Bone marrow smear — 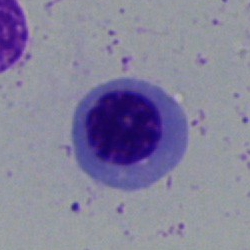 The cell type is erythroblast.